Peripheral blood film; 100× objective, oil immersion:
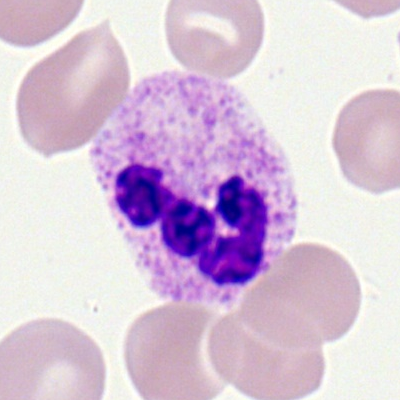 {"cell_type": "segmented neutrophil", "lineage": "myeloid"}